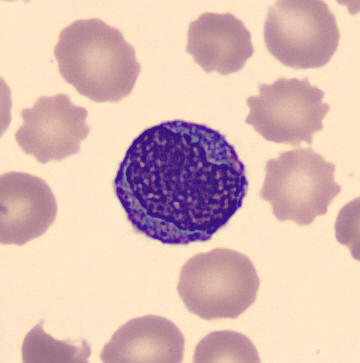

Showing a monocyte.